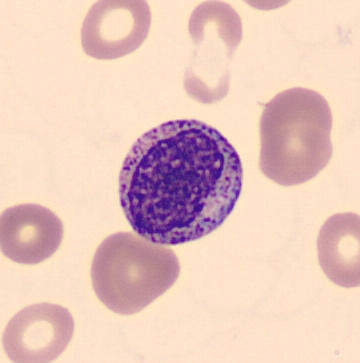

Cell of interest centered in the field · peripheral blood smear.
Cell at the center identified as a myelocyte.